Field centered on one cell · bone marrow aspirate smear
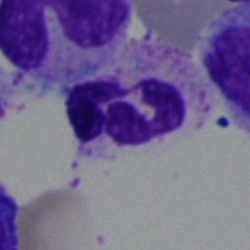 A polymorphonuclear neutrophil.